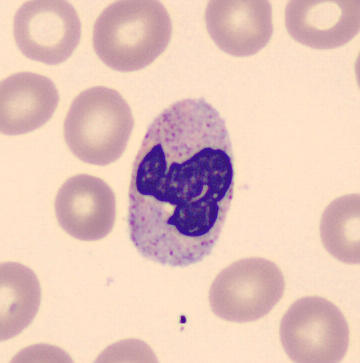 Cell type: segmented neutrophil.